Bone marrow smear.
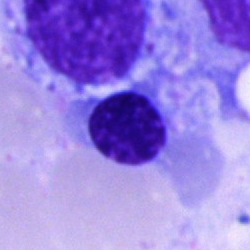

Classification — erythroblast.